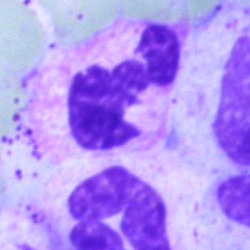

Bone marrow aspirate smear, cell at the center — neutrophil (segmented).